Bone marrow aspirate smear; 40× objective, oil immersion
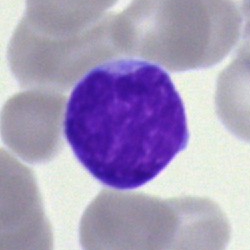 Specimen: bone marrow aspirate smear.
Cell: blast.